Bone marrow smear. May-Grünwald-Giemsa/Pappenheim stain
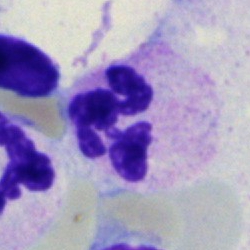

The morphological class is segmented neutrophil.